May-Grünwald-Giemsa stain; bone marrow aspirate smear; image size 250×250: 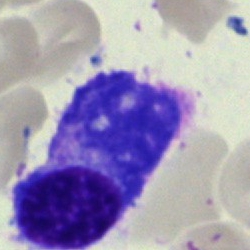

Plasma cell.